Bone marrow smear; Pappenheim-stained
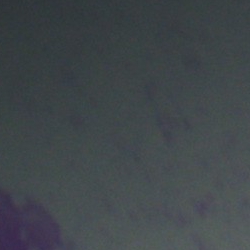 The classification is artifact.